Bone marrow smear · 250×250 px:
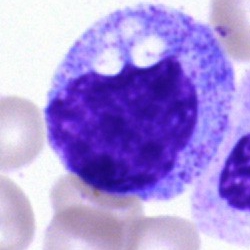
Specimen: bone marrow aspirate smear.
Classification: promyelocyte.